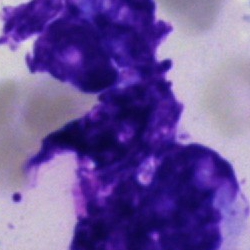
Q: What is shown here?
A: It is an artefact.